Bone marrow smear.
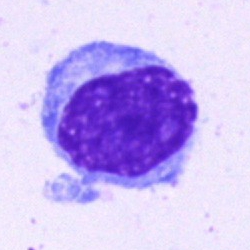 Impression — lymphocyte.